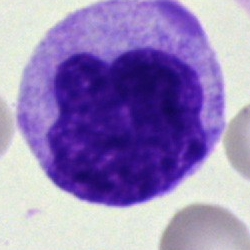 Bone marrow smear showing a monocyte.